Brightfield, 40× oil-immersion objective; MGG-stained; bone marrow aspirate smear.
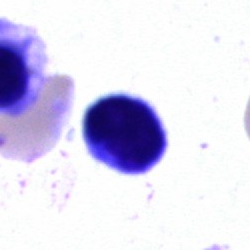

Specimen: bone marrow aspirate smear.
Cell: lymphocyte.